Cropped around one cell; bone marrow smear; image size 250×250 — 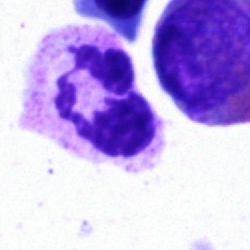

The cell is polymorphonuclear neutrophil.